250×250 px. Bone marrow smear — 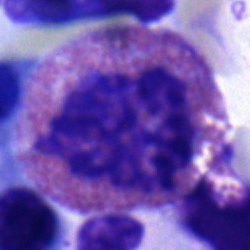 Classification: eosinophilic granulocyte.